Brightfield, 40× oil-immersion objective · bone marrow aspirate smear — 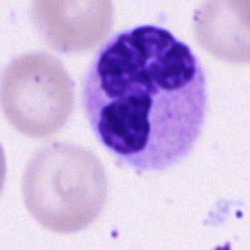
Morphological class: polymorphonuclear neutrophil.